Bone marrow aspirate smear. May-Grünwald-Giemsa stain — 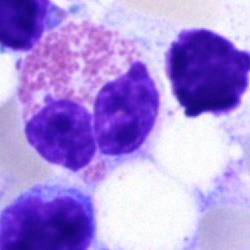

Cell at the center identified as an eosinophil.